Bone marrow smear — 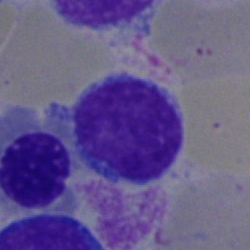
Cell type = lymphocyte.